Bone marrow aspirate smear:
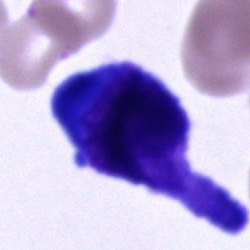 Classification = unidentifiable cell.